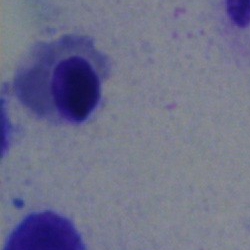Cell: nucleated red cell.